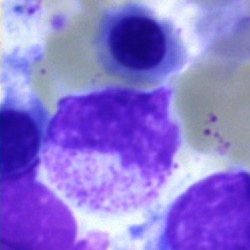

Specimen: bone marrow aspirate smear.
Morphological class: band-form neutrophil.